Bone marrow smear. 250 by 250 pixels: 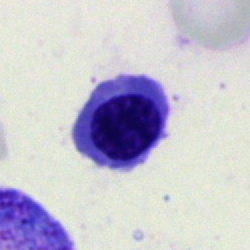

Nucleated red blood cell.